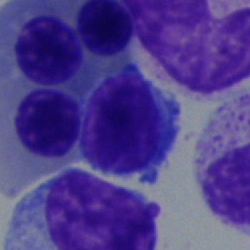 Morphology consistent with a nucleated red blood cell.